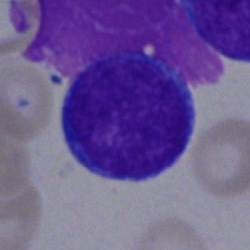This is a blast.